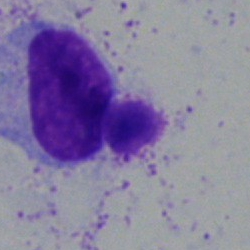
Specimen: bone marrow smear.
Cell: lymphocyte.
Lineage: lymphoid.